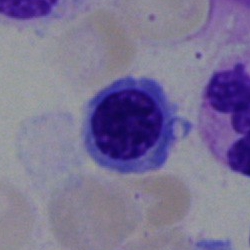 Showing a normoblast.